Brightfield microscopy, 40× oil immersion · bone marrow aspirate smear.
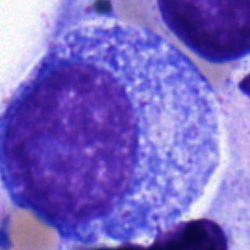 Q: What is shown here?
A: A progranulocyte.